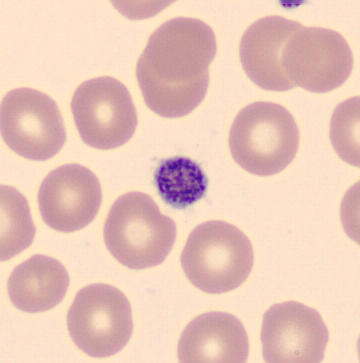Morphology → thrombocyte.

Image: Peripheral blood film.